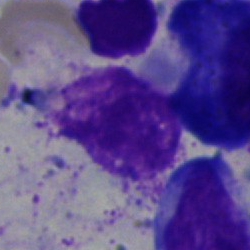 Single-cell crop from a bone marrow smear: artefact.